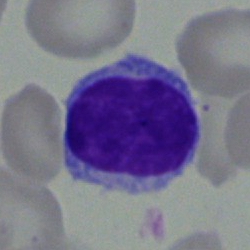
Morphology consistent with a lymphocyte.